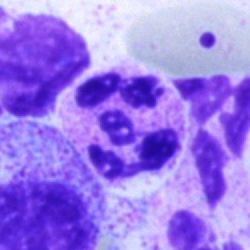 Impression — segmented neutrophil.